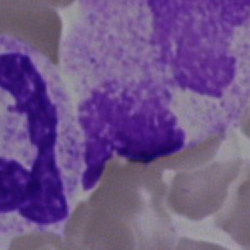An artifact on a bone marrow smear.